Bone marrow smear. Single-cell crop: 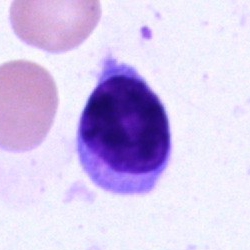
Morphological class — plasmacyte.